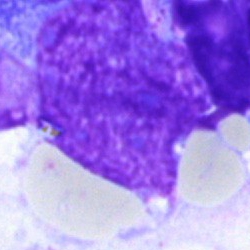

Single-cell crop from a bone marrow smear: artefact.